May-Grünwald-Giemsa stain. Bone marrow aspirate smear. Brightfield, 40× oil-immersion objective
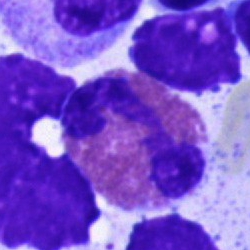
Specimen: bone marrow smear.
Classification: eosinophil.
Lineage: myeloid.